Bone marrow smear.
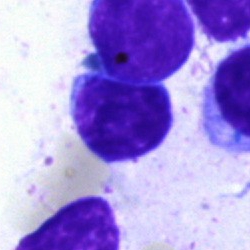
Impression → lymphocyte.